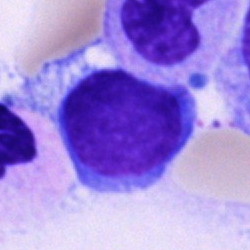 Morphological class: lymphocyte.